Bone marrow smear: 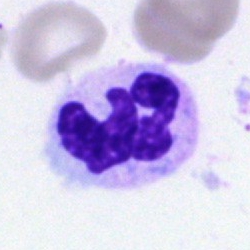 Morphology consistent with a segmented neutrophil.